Bone marrow aspirate smear — 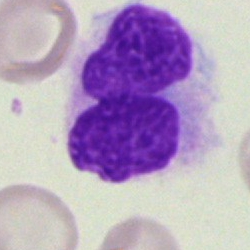

{"cell_type": "artifact"}